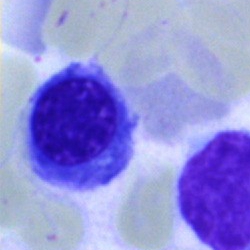Impression — nucleated red blood cell.